Cell of interest centered in the field; bone marrow aspirate smear; brightfield microscopy, 40× oil immersion.
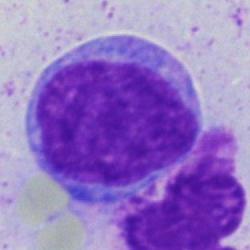Morphological class: blast.